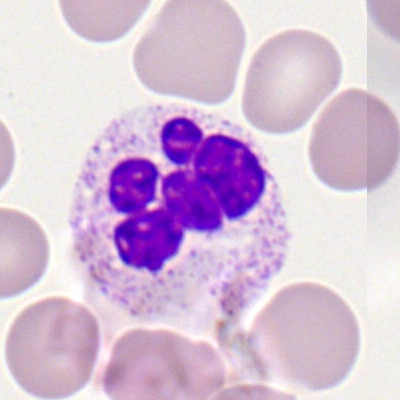 Q: Identify the cell.
A: This is a segmented neutrophil.